Pappenheim-stained · bone marrow aspirate smear.
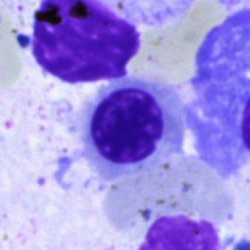

Specimen: bone marrow smear.
Classification: erythroblast.